250 by 250 pixels. Pappenheim-stained. Bone marrow aspirate smear.
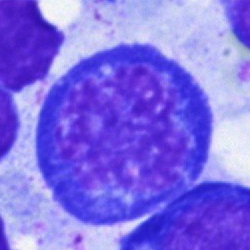
The cell shown is a normoblast.